Peripheral blood film
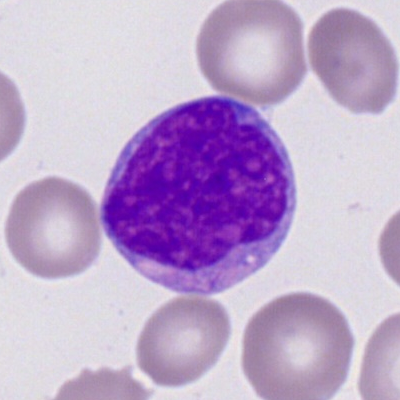 Specimen: peripheral blood film.
Cell type: myeloblast.